Brightfield, 40× oil-immersion objective · bone marrow smear
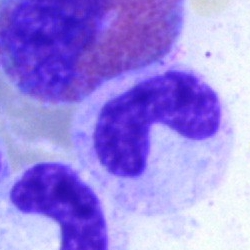Showing a neutrophil (band).